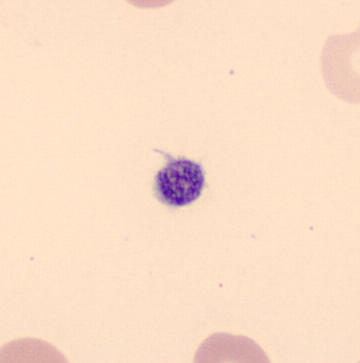 The cell type is thrombocyte.